Bone marrow aspirate smear.
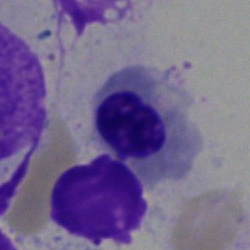Showing a nucleated red cell.